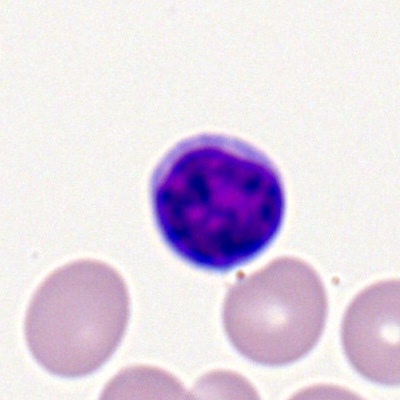 Q: What is shown here?
A: This is a typical lymphocyte.